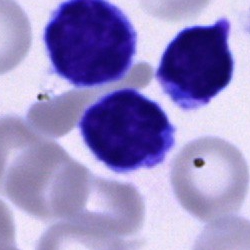
Cell — lymphocyte.